Bone marrow smear: 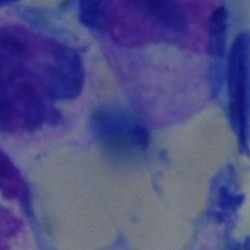 Morphological class: artefact.